Bone marrow smear; image size 250×250; May-Grünwald-Giemsa/Pappenheim stain.
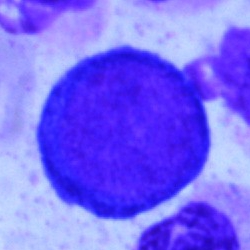This is a proerythroblast.